Bone marrow aspirate smear
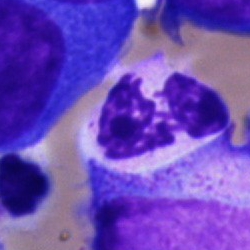Q: Which cell type is shown here?
A: Segmented neutrophil.